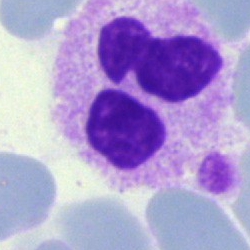 This is a segmented neutrophil.